Bone marrow aspirate smear — 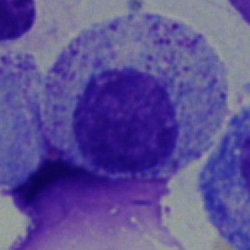 Myelocyte.